Bone marrow aspirate smear · May-Grünwald-Giemsa stain
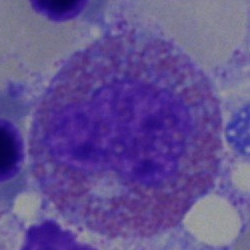 Specimen: bone marrow aspirate smear.
Morphological class: eosinophil.